Bone marrow smear · Pappenheim-stained:
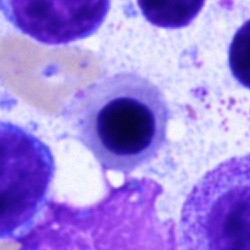Morphological class = nucleated red cell.